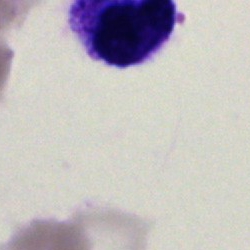 Morphology → artefact.